Cropped around one cell. Bone marrow smear
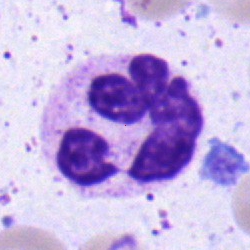 Classification = neutrophil (segmented).